Bone marrow aspirate smear — 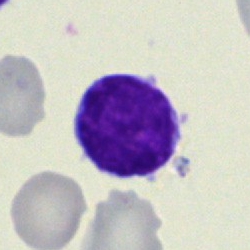 Morphology → lymphocyte.